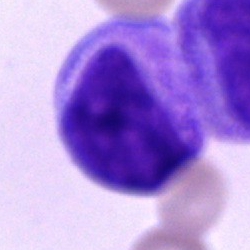Specimen: bone marrow aspirate smear.
Morphological class: unidentifiable cell.